Bone marrow smear; cropped around one cell — 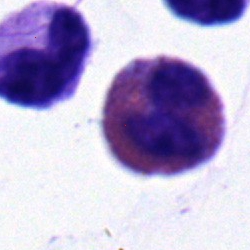

Classification — eosinophil.